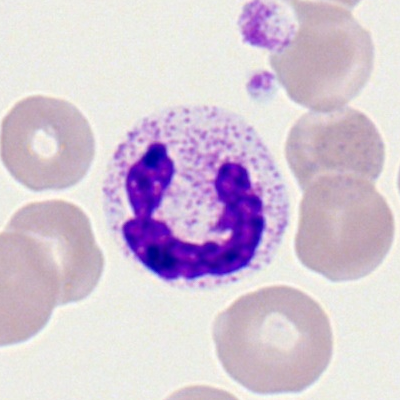Morphology → segmented neutrophil.